Bone marrow smear
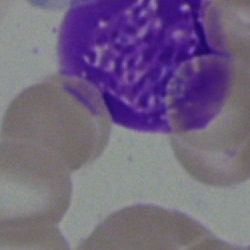
Q: Which cell type is shown here?
A: This is a monocyte.